Bone marrow aspirate smear:
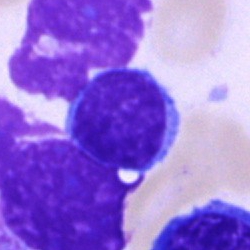A lymphocyte.